Romanowsky-type stain; field centered on one cell; peripheral blood smear:
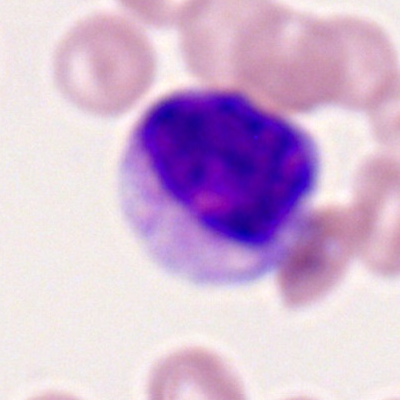

Cell: lymphocyte.